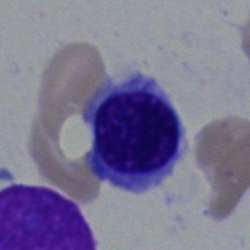 Morphological class — normoblast.